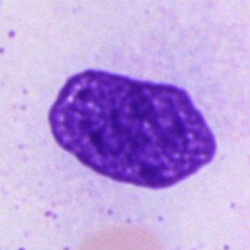
Bone marrow aspirate smear, cell at the center — artifact.